Bone marrow smear: 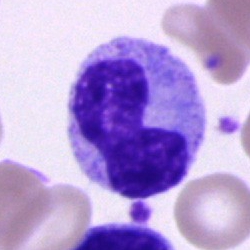 Specimen: bone marrow smear.
Cell type: metamyelocyte.
Lineage: myeloid.